Bone marrow aspirate smear:
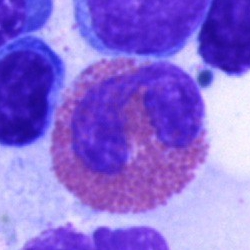

Morphology consistent with an eosinophil.